Bone marrow aspirate smear · 40× objective, oil immersion · cell of interest centered in the field.
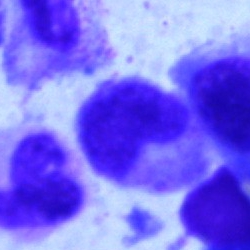Cell type — metamyelocyte.